Peripheral blood smear — 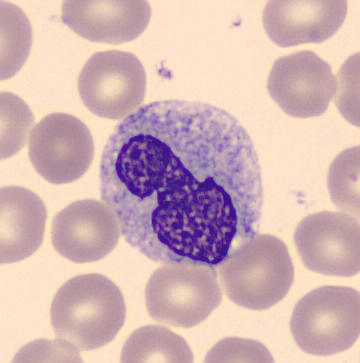Showing a monocyte.